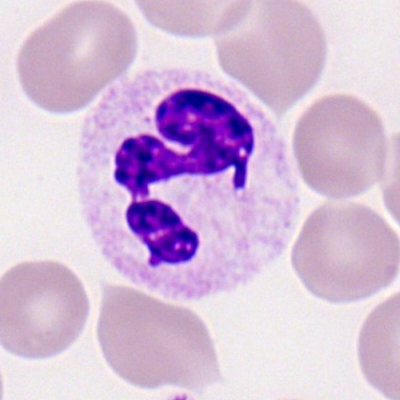 Showing a polymorphonuclear neutrophil.